Bone marrow smear:
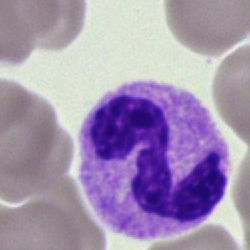
Cell type = segmented neutrophil.